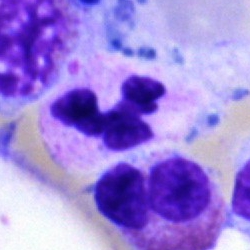 Specimen: bone marrow smear.
Cell: neutrophil (segmented).